Peripheral blood film · brightfield, 100× oil-immersion objective: 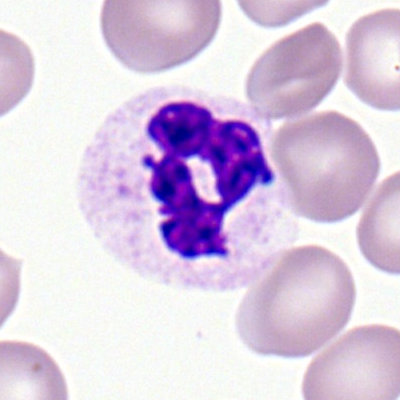

Q: What cell is this?
A: A polymorphonuclear neutrophil.